250 by 250 pixels. MGG-stained. Bone marrow smear
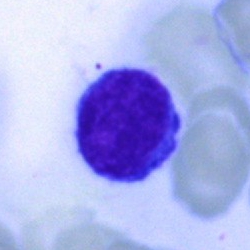 Showing a lymphocyte.